Peripheral blood film:
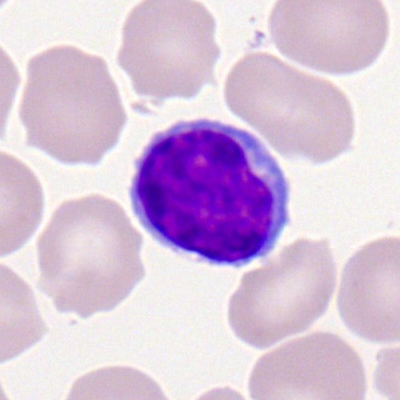 Typical lymphocyte.